Cell of interest centered in the field. May-Grünwald-Giemsa/Pappenheim stain. Bone marrow smear — 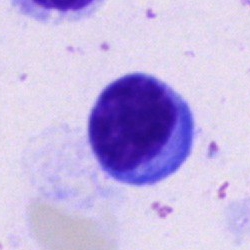
Q: What cell is this?
A: Lymphocyte.